Bone marrow smear.
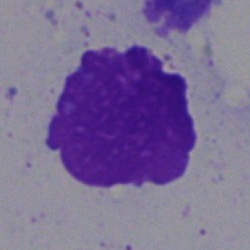

Specimen: bone marrow smear.
Cell: artifact.